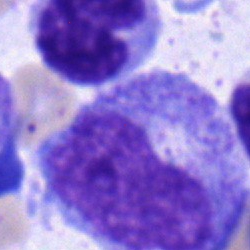

Specimen: bone marrow aspirate smear.
Cell type: promyelocyte.
Lineage: myeloid.